Peripheral blood film: 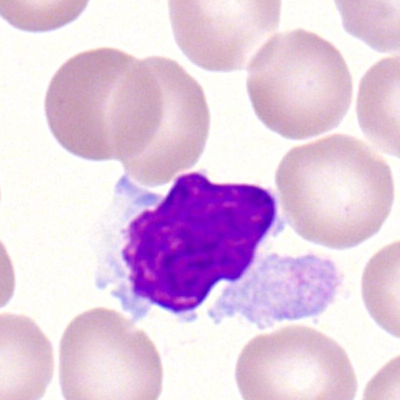

Typical lymphocyte.